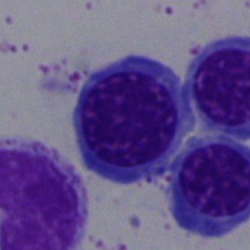

Bone marrow smear showing an erythroblast.